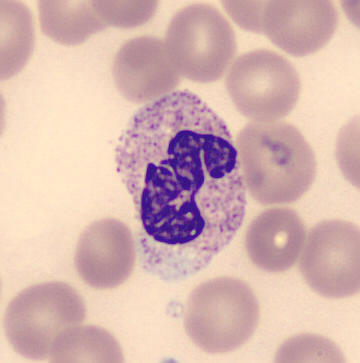Cell at the center identified as a neutrophil (segmented).